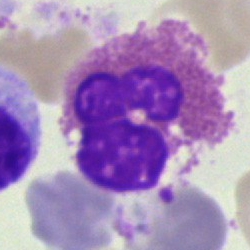
Morphology — eosinophilic granulocyte.